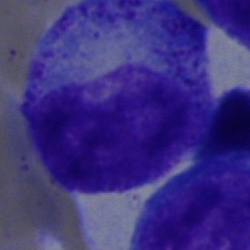 Cell at the center identified as a promyelocyte.